Brightfield microscopy, 40× oil immersion. Field centered on one cell. Bone marrow smear
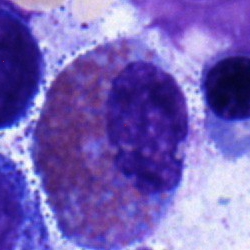Q: Which cell type is shown here?
A: An eosinophil.